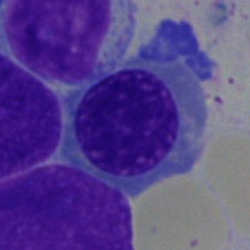

Impression — nucleated red cell.